Peripheral blood film: 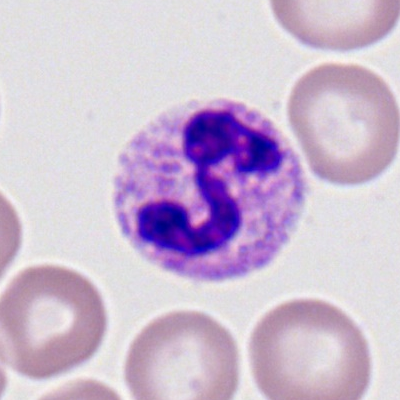Q: What cell is this?
A: It is a segmented neutrophil.